Bone marrow smear: 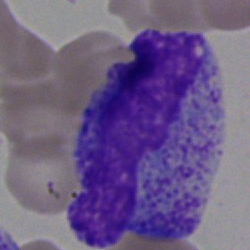 Showing a promyelocyte.